Peripheral blood film:
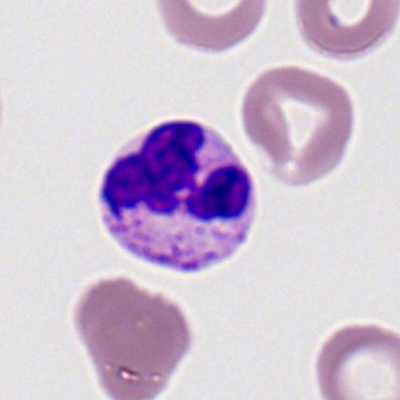
Specimen: peripheral blood smear.
Classification: segmented neutrophil.
Lineage: myeloid.